Bone marrow aspirate smear:
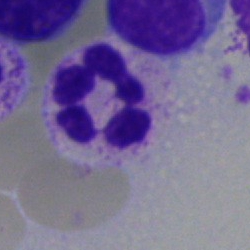 Cell at the center identified as a polymorphonuclear neutrophil.